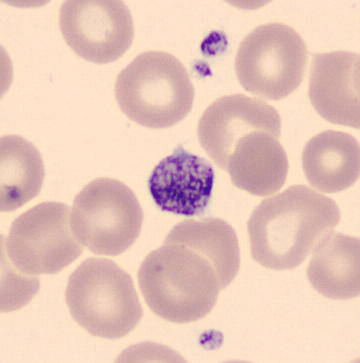Image: Peripheral blood smear.

Morphological class = thrombocyte.